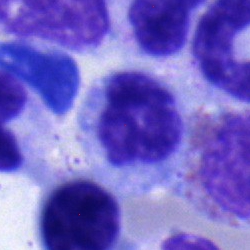
The classification is monocyte.